Bone marrow smear — 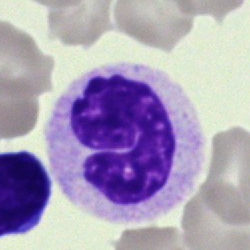 Specimen: bone marrow smear.
Cell type: segmented neutrophil.
Lineage: myeloid.